40× objective, oil immersion · 250×250 · bone marrow aspirate smear: 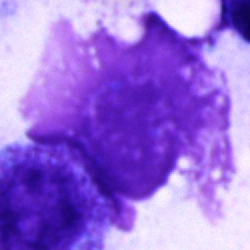 {"cell_type": "artifact"}